Bone marrow aspirate smear:
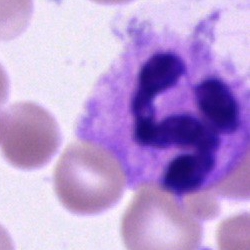

Morphology consistent with a polymorphonuclear neutrophil.